Bone marrow smear:
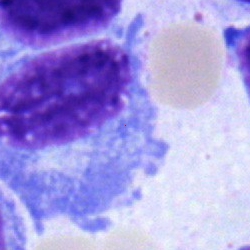 A plasma cell.